Bone marrow smear. Field centered on one cell.
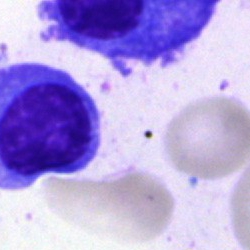

Cell type: lymphocyte.